250 by 250 pixels. Bone marrow aspirate smear. Cell of interest centered in the field.
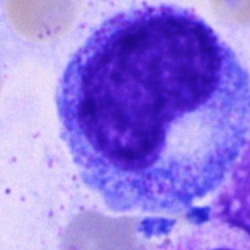Classification = progranulocyte.